Bone marrow aspirate smear.
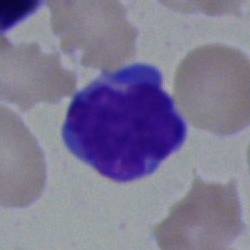

Cell — lymphocyte.